Bone marrow aspirate smear — 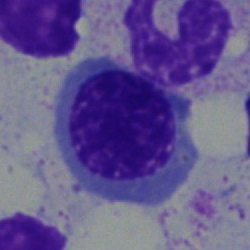
Morphology → erythroblast.